Field centered on one cell; bone marrow aspirate smear:
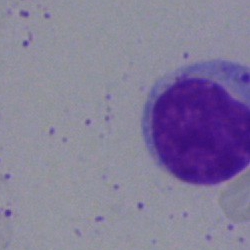 Classification — lymphocyte.